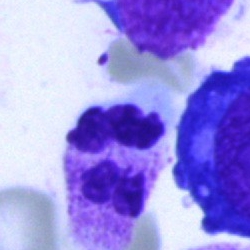

Bone marrow aspirate smear, cell at the center — neutrophil (segmented).